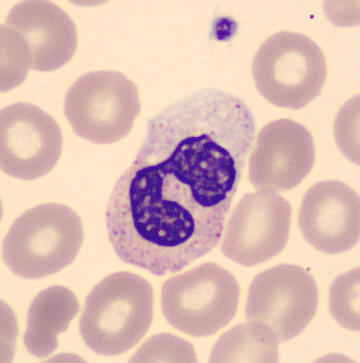

Preparation: Peripheral blood film.

Classification — segmented neutrophil.